Bone marrow aspirate smear; 40× oil immersion: 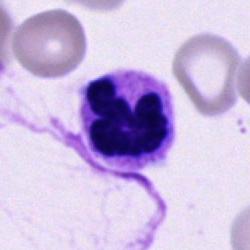
Q: Identify the cell.
A: This is a segmented neutrophil.